250 by 250 pixels; May-Grünwald-Giemsa/Pappenheim stain; bone marrow smear
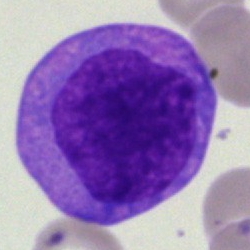

Q: What type of cell is this?
A: Blast.